Cell of interest centered in the field. Bone marrow aspirate smear — 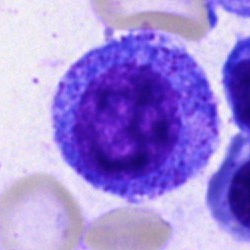 Q: Identify the cell.
A: It is a progranulocyte.